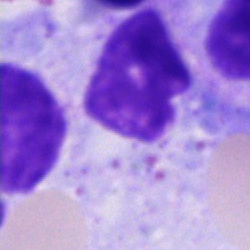 Q: What is shown here?
A: This is an artefact.